May-Grünwald-Giemsa/Pappenheim stain; bone marrow aspirate smear:
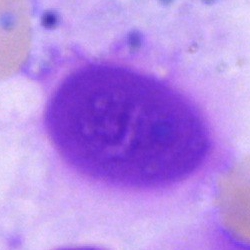
Morphology — artefact.